Brightfield microscopy, 40× oil immersion · Pappenheim-stained · bone marrow aspirate smear
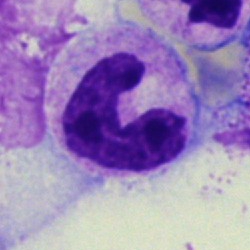 A stab cell.